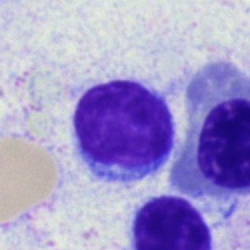
Morphological class: lymphocyte.